Bone marrow smear. Image size 250×250.
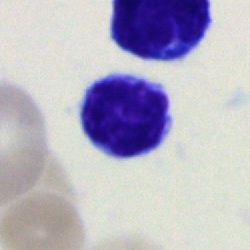

Specimen: bone marrow aspirate smear.
Cell: lymphocyte.
Lineage: lymphoid.